Bone marrow smear:
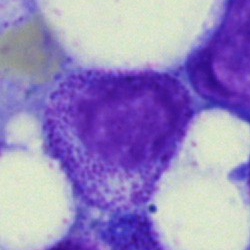

Progranulocyte.